Romanowsky-type stain. Peripheral blood film:
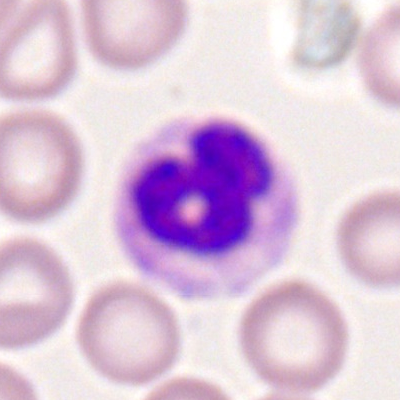
Cell type: neutrophil (segmented).